Bone marrow smear — 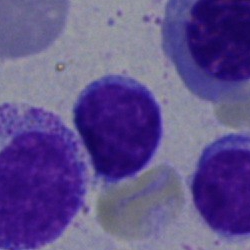

Morphological class — lymphocyte.